Bone marrow smear
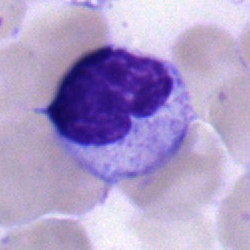Q: Identify the cell.
A: Monocyte.